40× oil immersion · bone marrow smear: 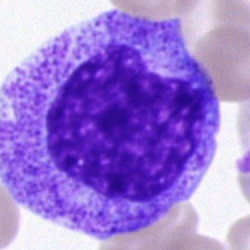

A myelocyte.